M8 digital microscope (Precipoint), 100× oil immersion. Peripheral blood film. 400×400
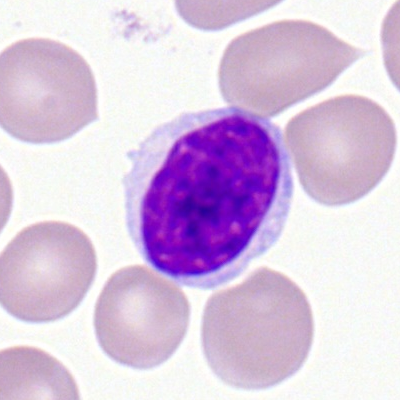The cell is lymphocyte.